Field centered on one cell · bone marrow aspirate smear.
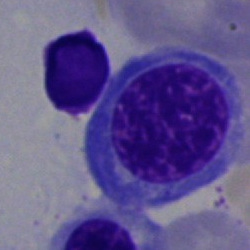 Q: What is the morphological classification of this cell?
A: Erythroblast.